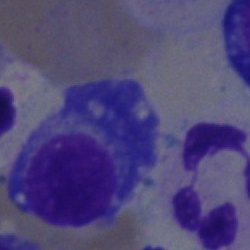The cell type is plasmacyte.